Bone marrow aspirate smear · brightfield, 40× oil-immersion objective.
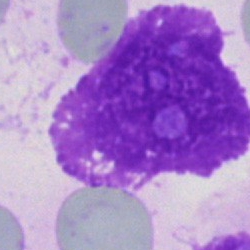

Specimen: bone marrow smear.
Morphological class: artifact.